360×363 px. Peripheral blood smear
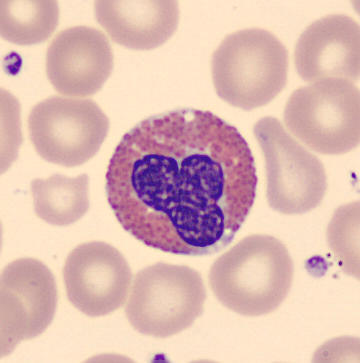
Showing an eosinophil.